Bone marrow aspirate smear; image size 250×250:
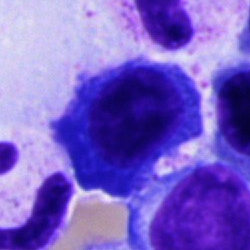

Morphological class: plasmacyte.